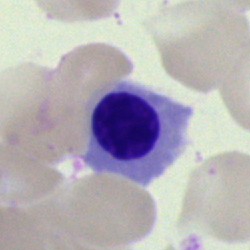Bone marrow aspirate smear, cell at the center — nucleated red blood cell.